Bone marrow smear — 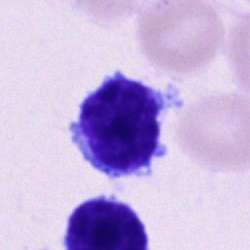Showing a lymphocyte.